Bone marrow aspirate smear:
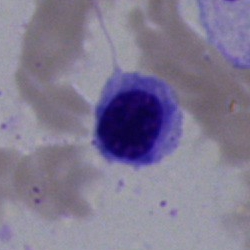 Cell at the center identified as an erythroblast.